Bone marrow smear
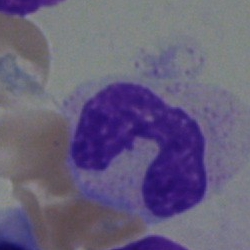

Q: What is shown here?
A: Neutrophil (band).